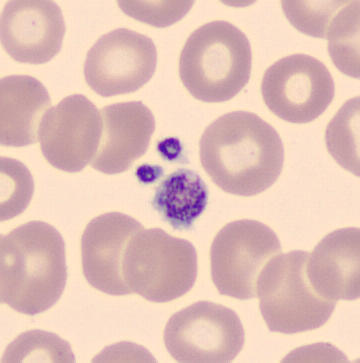
{"cell_type": "platelet"}